250×250; bone marrow aspirate smear — 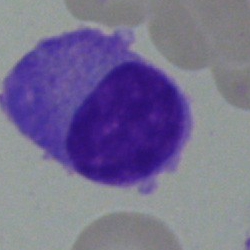Q: Identify the cell.
A: Plasmacyte.